Bone marrow aspirate smear.
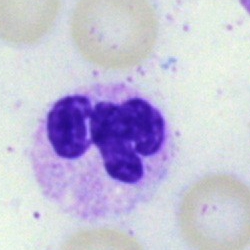
This is a neutrophil (segmented).